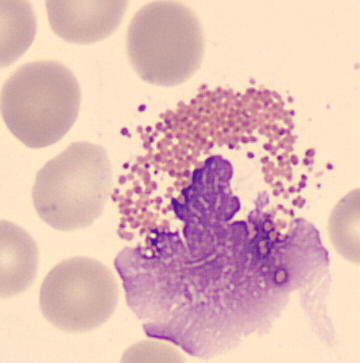Morphology — eosinophilic granulocyte.